Bone marrow aspirate smear · 250×250: 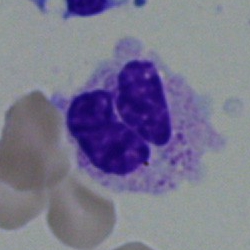

A polymorphonuclear neutrophil.